Bone marrow aspirate smear
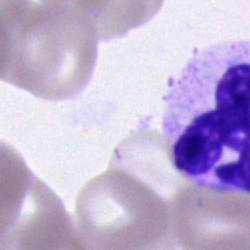 {"cell_type": "polymorphonuclear neutrophil"}